Bone marrow aspirate smear · Pappenheim-stained — 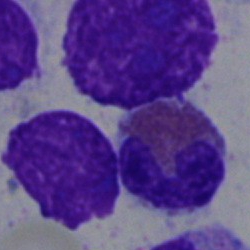 Q: Identify the cell.
A: Eosinophil.